Bone marrow aspirate smear; field centered on one cell
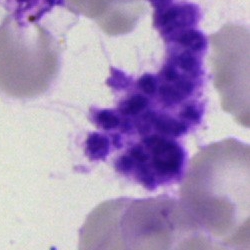

The cell is artifact.